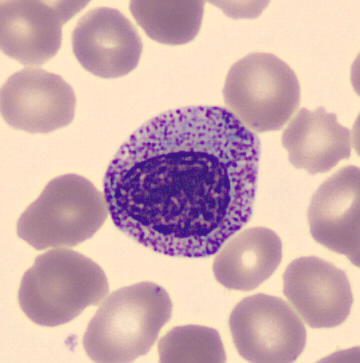
The classification is myelocyte. Preparation: Cell of interest centered in the field. Peripheral blood smear. Image size 360×363.